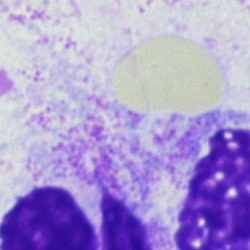

The classification is artefact.